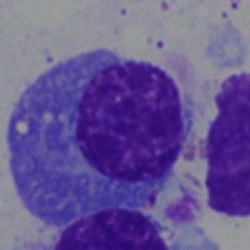 Cell at the center identified as a plasmacyte.